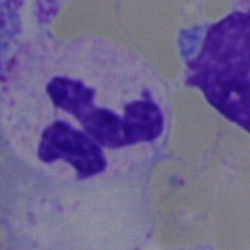

Cell = segmented neutrophil.